Bone marrow aspirate smear:
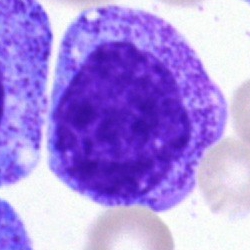

Classification = myelocyte.